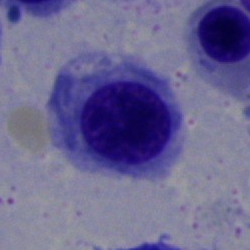 Morphology → nucleated red cell.